Bone marrow smear; 250 by 250 pixels — 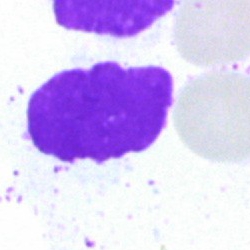
Morphology consistent with an artifact.